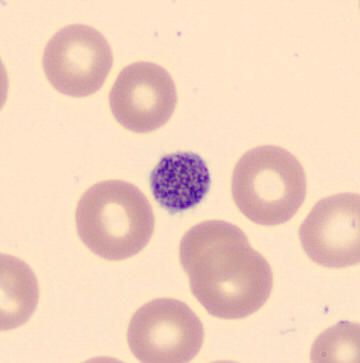
Q: What is this?
A: This is a thrombocyte.